Bone marrow aspirate smear; Pappenheim-stained:
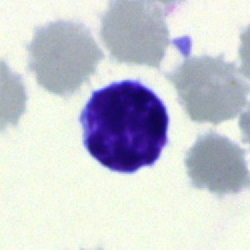 Morphology consistent with a lymphocyte.